Bone marrow aspirate smear.
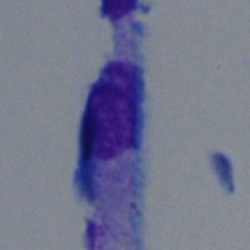This is an artefact.